Bone marrow smear · May-Grünwald-Giemsa stain · single-cell crop
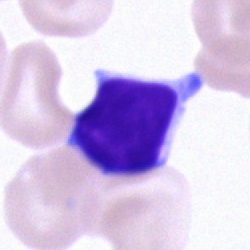Specimen: bone marrow smear.
Cell: lymphocyte.